Bone marrow smear; 250×250.
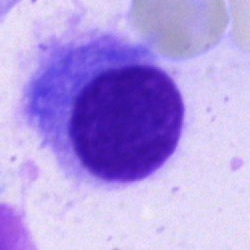

Morphological class — plasmacyte.